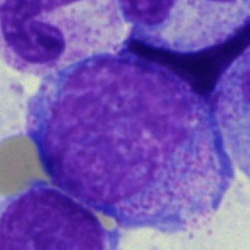 Morphology — progranulocyte.